Peripheral blood film: 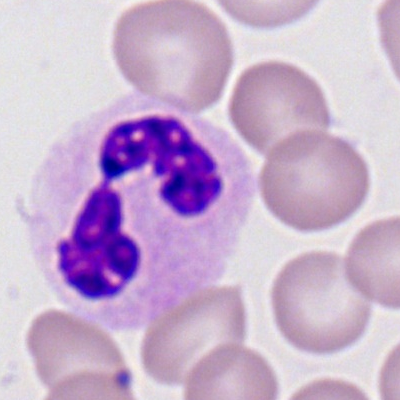 Specimen: peripheral blood film.
Cell: neutrophil (segmented).